Bone marrow smear: 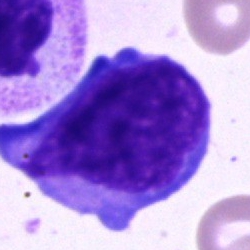Impression — blast.